40× objective, oil immersion; bone marrow smear; 250×250 px — 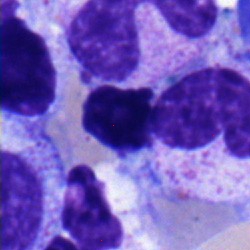
The cell type is nucleated red blood cell.